Peripheral blood film: 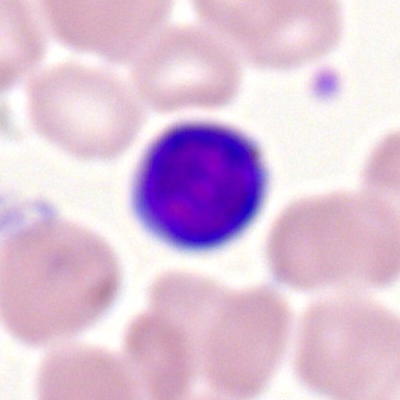
Classification — lymphocyte.